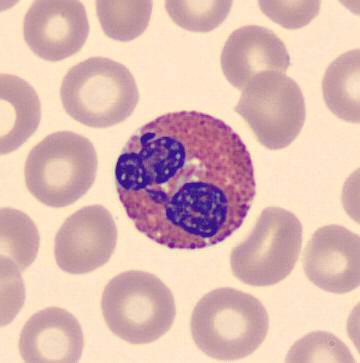Morphology → eosinophilic granulocyte.